Bone marrow aspirate smear: 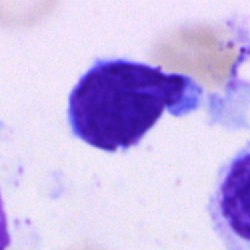 Cell = lymphocyte.